Bone marrow aspirate smear · May-Grünwald-Giemsa/Pappenheim stain · single-cell crop.
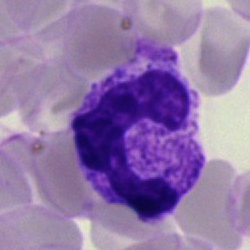Morphology consistent with a segmented neutrophil.